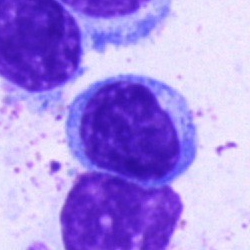

Q: Which cell type is shown here?
A: This is a lymphocyte.